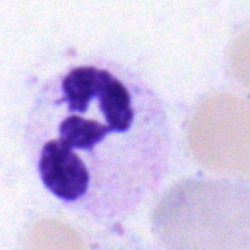 Single-cell crop from a bone marrow smear: segmented neutrophil.